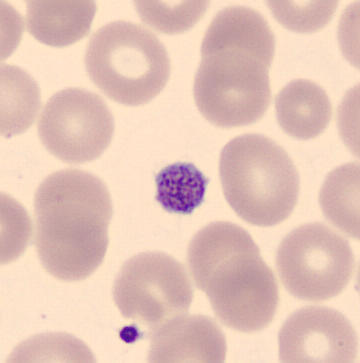

Morphology consistent with a platelet (thrombocyte).

Acquisition: Peripheral blood smear.